Bone marrow aspirate smear: 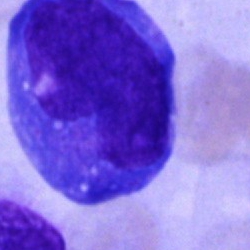

Q: What is the morphological classification of this cell?
A: It is a blast.